Bone marrow aspirate smear · 40× oil immersion:
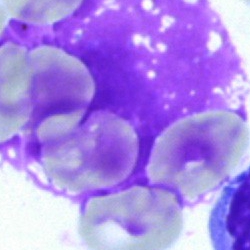 Morphology consistent with an artifact.